Single-cell crop; 250×250; bone marrow aspirate smear
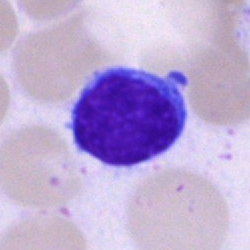

Cell type — lymphocyte.